Bone marrow smear: 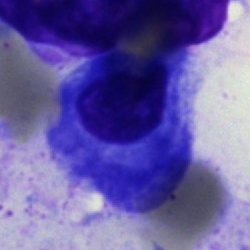
Cell = plasmacyte.